Bone marrow smear: 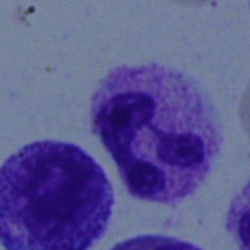

Q: What is shown here?
A: It is a polymorphonuclear neutrophil.